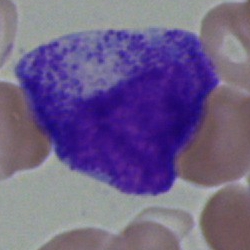
The cell shown is a myelocyte.